Bone marrow smear · May-Grünwald-Giemsa/Pappenheim stain · single-cell crop:
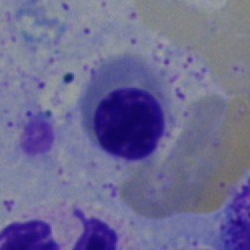 The cell is nucleated red cell.